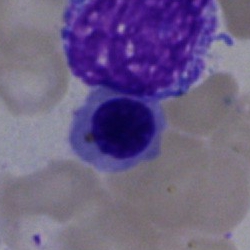 A nucleated red blood cell.